250 by 250 pixels; bone marrow smear: 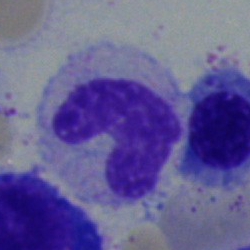The classification is band neutrophil.